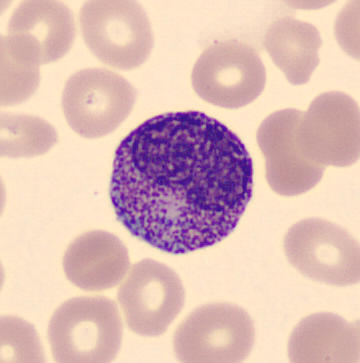
Q: Identify the cell.
A: This is a progranulocyte.